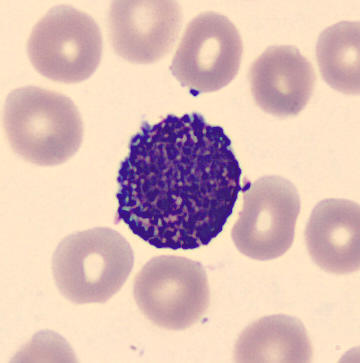
Morphology — basophil.